Brightfield microscopy, 40× oil immersion · bone marrow aspirate smear.
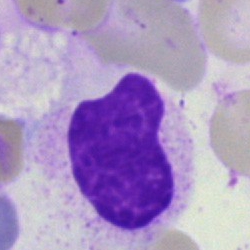 Specimen: bone marrow aspirate smear.
Cell type: artefact.